Peripheral blood smear. Cropped around one cell
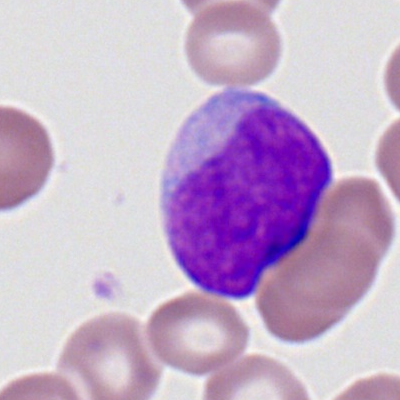

Specimen: peripheral blood smear.
Morphological class: myeloid blast.
Lineage: myeloid.